Bone marrow aspirate smear
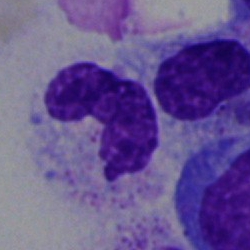

Cell at the center identified as a band neutrophil.